Peripheral blood film · Romanowsky stain:
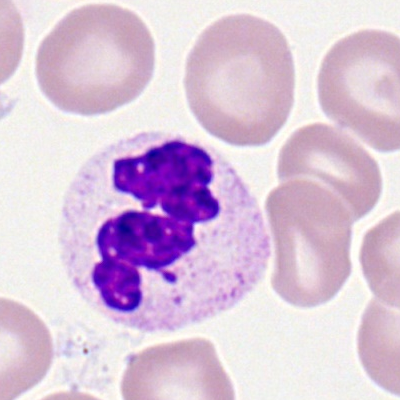 Morphology consistent with a polymorphonuclear neutrophil.